Bone marrow smear; 250×250 px
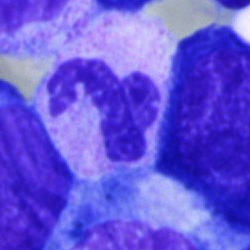

Classification: polymorphonuclear neutrophil.